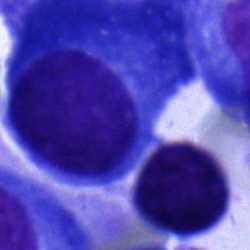This is a plasma cell.